Bone marrow aspirate smear · May-Grünwald-Giemsa/Pappenheim stain · 250×250 px — 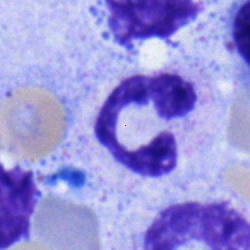
Morphology — polymorphonuclear neutrophil.